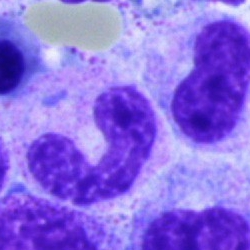
Bone marrow smear showing a neutrophil (band).